250×250 px; bone marrow aspirate smear; single-cell crop: 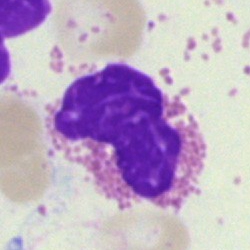

Cell at the center identified as a basophilic granulocyte.